100× objective, oil immersion · peripheral blood smear · 400×400:
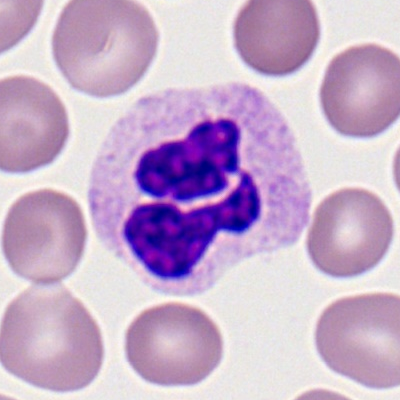

Cell at the center identified as a neutrophil (segmented).